Image size 250×250; bone marrow smear — 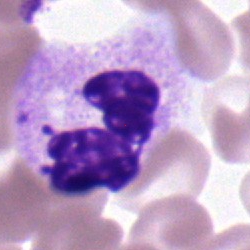Q: What cell is this?
A: Segmented neutrophil.